Bone marrow smear.
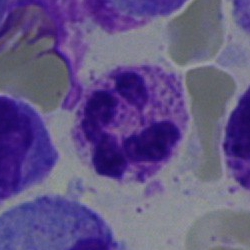
Morphological class — polymorphonuclear neutrophil.